Bone marrow aspirate smear
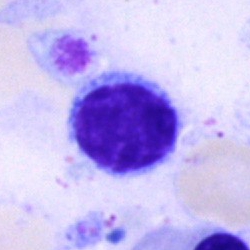Cell — lymphocyte.